Bone marrow aspirate smear · 250×250
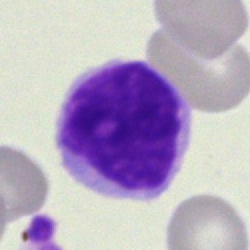

{"cell_type": "lymphocyte"}